250×250. Bone marrow smear.
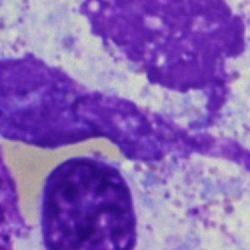
An artifact.